Bone marrow smear. 250×250: 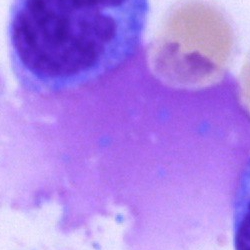Specimen: bone marrow smear.
Cell: artifact.